250×250 px · cropped around one cell · bone marrow aspirate smear: 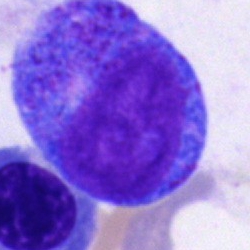
Specimen: bone marrow smear.
Cell: progranulocyte.